Peripheral blood film: 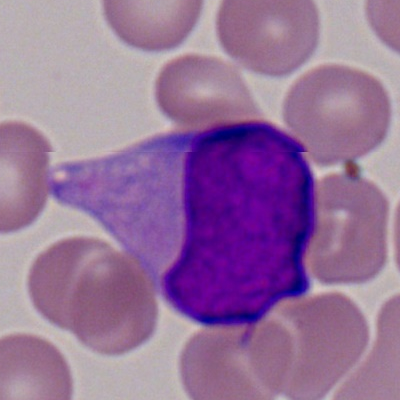

Impression → myeloblast.